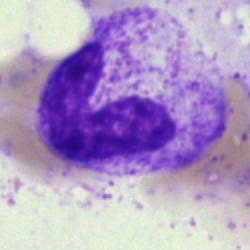 Impression → stab cell.